Bone marrow aspirate smear · Pappenheim-stained.
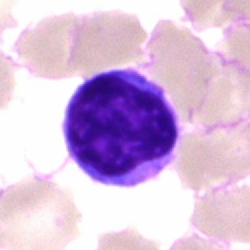

Specimen: bone marrow aspirate smear.
Cell: lymphocyte.
Lineage: lymphoid.